Bone marrow aspirate smear — 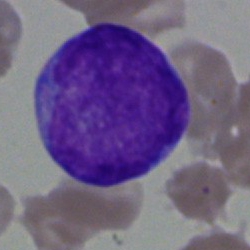This is a blast.